Peripheral blood smear: 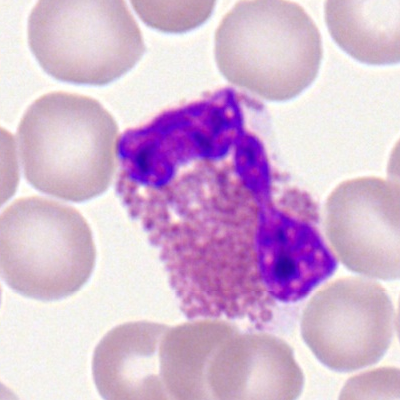 Cell at the center identified as an eosinophilic granulocyte.